40× objective, oil immersion · bone marrow aspirate smear · 250×250:
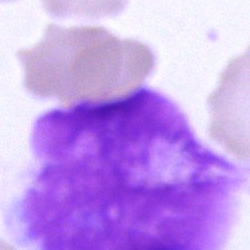Specimen: bone marrow smear.
Cell: artifact.